Image size 250×250 · bone marrow aspirate smear · cell of interest centered in the field
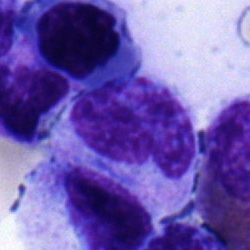
Showing a metamyelocyte.